Bone marrow aspirate smear; cropped around one cell; 250×250 px: 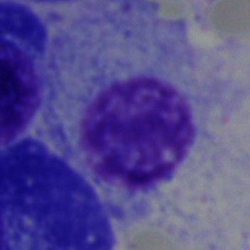
Artefact.